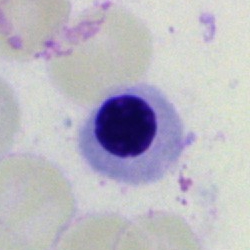
Q: What is shown here?
A: It is a normoblast.